250×250 · bone marrow smear:
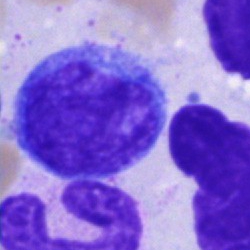Specimen: bone marrow aspirate smear.
Cell type: monocyte.
Lineage: myeloid.